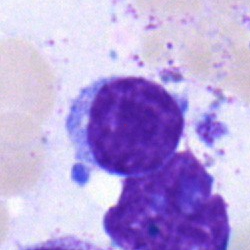 Q: What type of cell is this?
A: A lymphocyte.